Bone marrow smear.
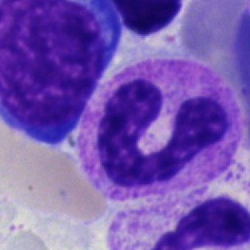{"cell_type": "band-form neutrophil"}